Bone marrow smear — 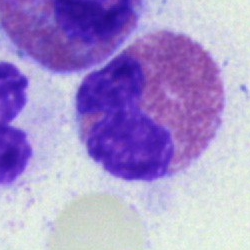

Classification: eosinophilic granulocyte.